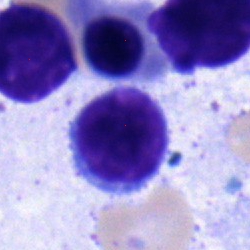

Q: What is the morphological classification of this cell?
A: This is a lymphocyte.